Bone marrow aspirate smear
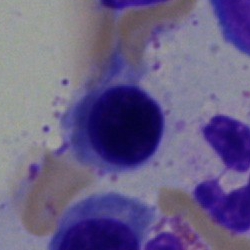 Classification = nucleated red blood cell.